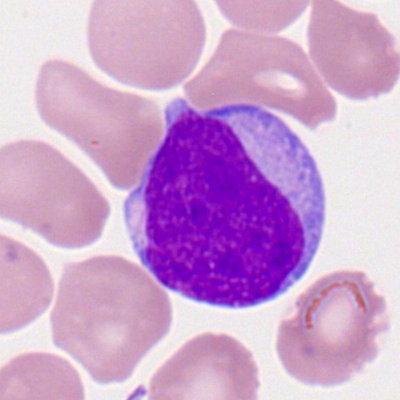 Morphology consistent with a myeloblast.